Peripheral blood film · cell of interest centered in the field: 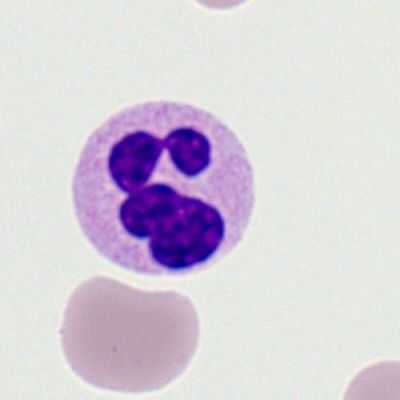 Specimen: peripheral blood film.
Morphological class: neutrophil (segmented).